Bone marrow aspirate smear
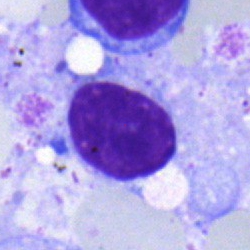Lymphocyte.